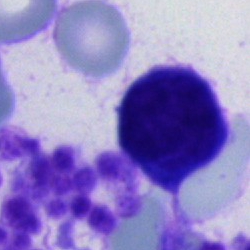Morphology → unidentifiable cell.